250×250; bone marrow smear; Pappenheim-stained: 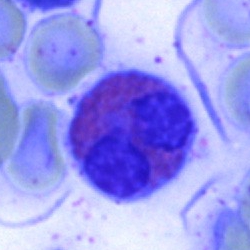

Cell at the center identified as an eosinophilic granulocyte.